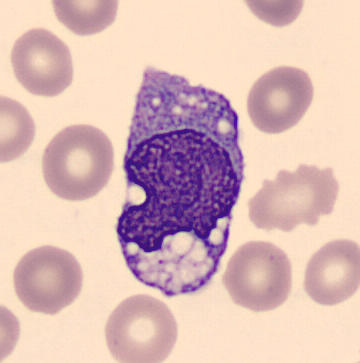Cell type: monocyte. Peripheral blood film. CellaVision DM96.